Peripheral blood smear; field centered on one cell; MGG-stained — 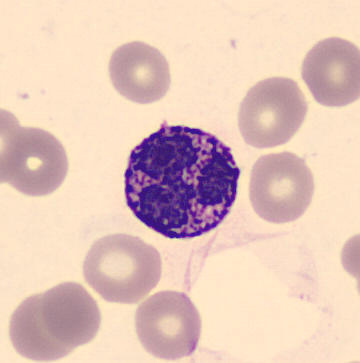 Cell — basophilic granulocyte.